Bone marrow smear:
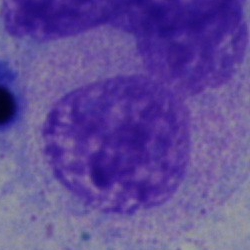 Q: What is shown here?
A: This is a myelocyte.